Bone marrow aspirate smear:
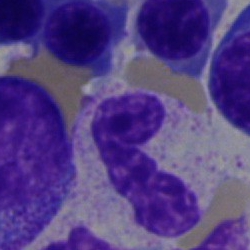 {"cell_type": "polymorphonuclear neutrophil", "lineage": "myeloid"}